Bone marrow aspirate smear: 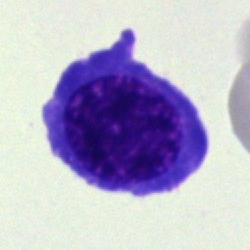
This is an erythroblast.